Brightfield, 100× oil-immersion objective · 400 by 400 pixels · peripheral blood film:
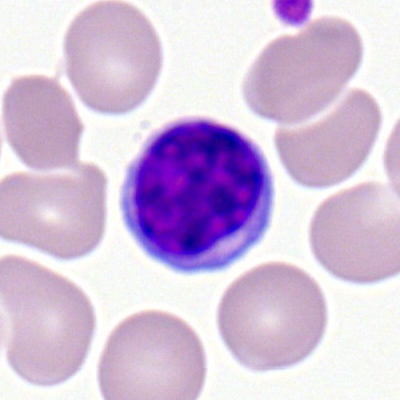 Cell at the center identified as a lymphocyte.